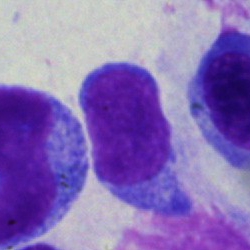

Specimen: bone marrow aspirate smear.
Classification: lymphocyte.
Lineage: lymphoid.